Bone marrow smear; image size 250×250:
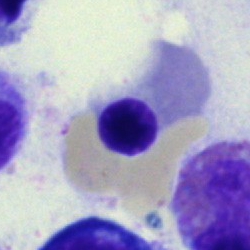{"cell_type": "normoblast"}